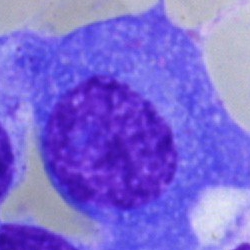Q: What is shown here?
A: This is a plasmacyte.